Peripheral blood smear:
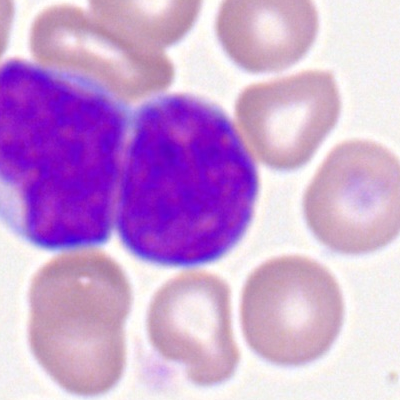
This is a myeloblast.